Image size 250×250. Bone marrow aspirate smear.
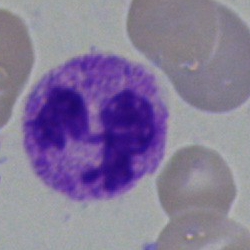
Q: What type of cell is this?
A: A polymorphonuclear neutrophil.